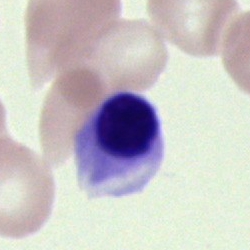Cell type — normoblast.